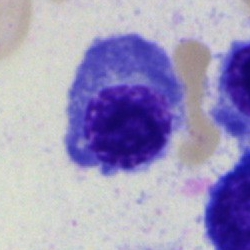 Erythroblast.